250×250 px · bone marrow aspirate smear · 40× objective, oil immersion
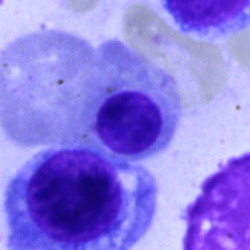 Specimen: bone marrow aspirate smear.
Classification: erythroblast.
Lineage: erythroid.